Bone marrow smear. Brightfield microscopy, 40× oil immersion
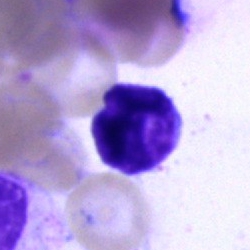
Morphology consistent with a lymphocyte.